Bone marrow aspirate smear:
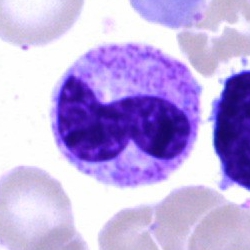 Classification = band neutrophil.